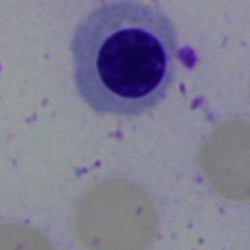 Q: What type of cell is this?
A: It is a nucleated red blood cell.